250×250 px. Pappenheim-stained. Bone marrow aspirate smear
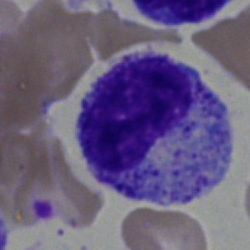 Showing a myelocyte.